40× objective, oil immersion; cell of interest centered in the field; bone marrow smear:
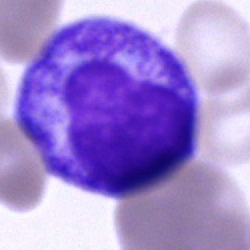
The cell shown is a progranulocyte.